250×250 px · bone marrow aspirate smear:
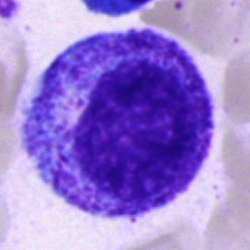
The cell shown is a promyelocyte.